Bone marrow aspirate smear: 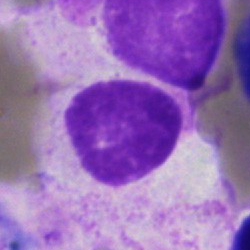Morphology — artifact.